Bone marrow smear · 250×250.
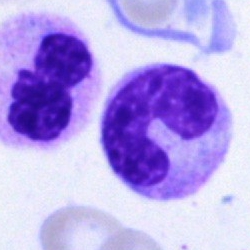 A band neutrophil.